Bone marrow smear — 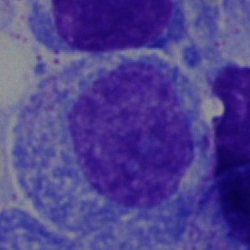

Showing a promyelocyte.